Bone marrow smear. May-Grünwald-Giemsa stain: 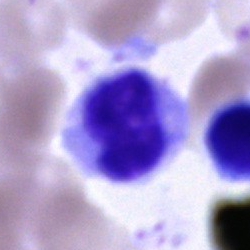An unidentifiable cell.